Bone marrow smear: 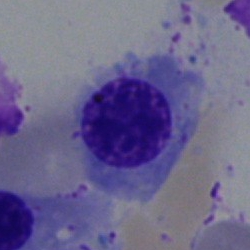
This is a nucleated red cell.